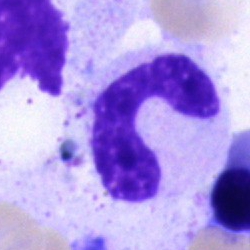 The cell shown is a band-form neutrophil.